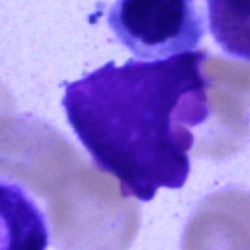
The cell shown is an artifact.